Peripheral blood smear — 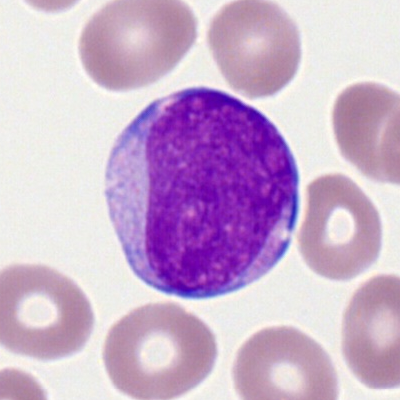
Impression — myeloblast.